Peripheral blood smear:
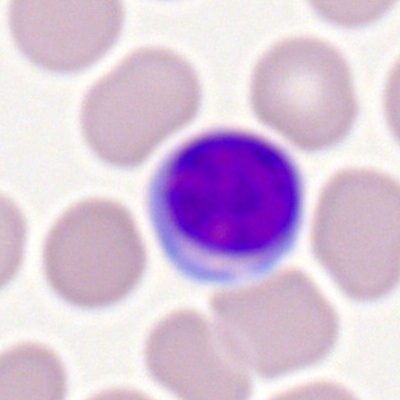 Specimen: peripheral blood film.
Classification: typical lymphocyte.